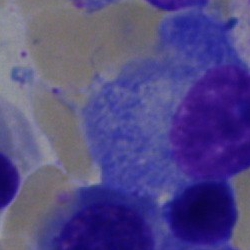 A plasma cell on a bone marrow smear.